Brightfield microscopy, 40× oil immersion · bone marrow smear · cropped around one cell — 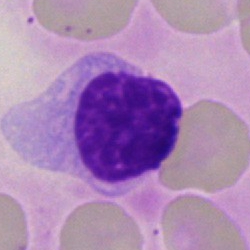Lymphocyte.